Bone marrow aspirate smear — 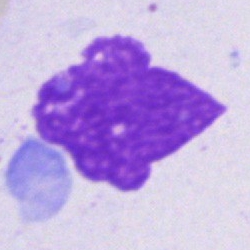

Morphology consistent with an artifact.